Bone marrow smear · 40× objective, oil immersion
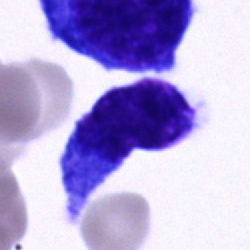

Q: What is the morphological classification of this cell?
A: This is a blast.